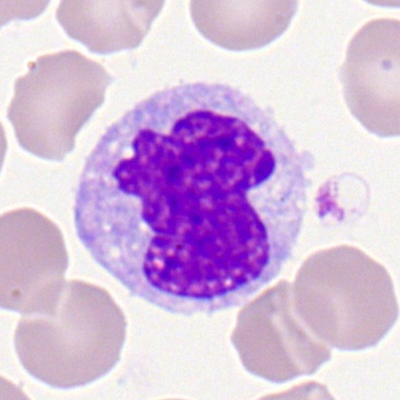Q: What is the morphological classification of this cell?
A: It is a monocyte.